Bone marrow aspirate smear.
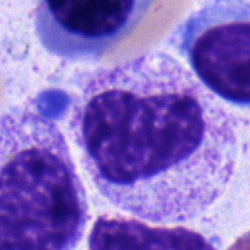

The morphological class is metamyelocyte.